Bone marrow aspirate smear — 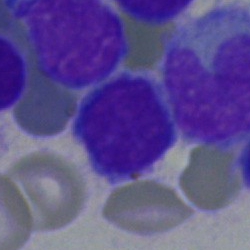

Morphology consistent with a lymphocyte.